Bone marrow aspirate smear; brightfield microscopy, 40× oil immersion — 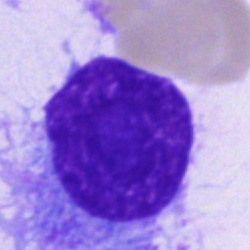
{"cell_type": "plasmacyte", "lineage": "lymphoid"}